Bone marrow aspirate smear:
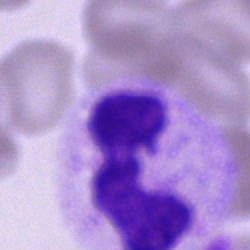

The cell shown is a segmented neutrophil.